Bone marrow smear
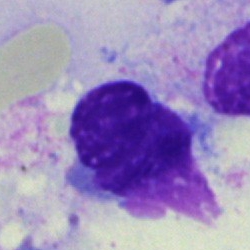Impression — artefact.